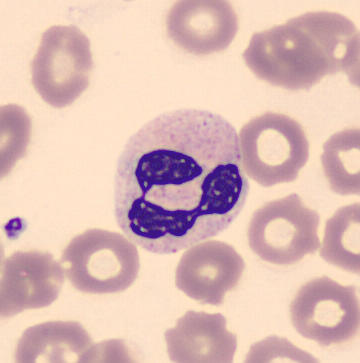
This is a polymorphonuclear neutrophil. Image: Peripheral blood film; cropped around one cell.